Bone marrow smear — 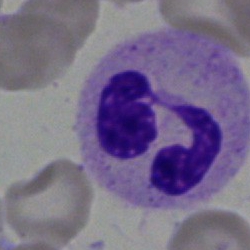

Cell at the center identified as a polymorphonuclear neutrophil.